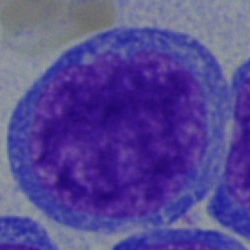The morphological class is blast.